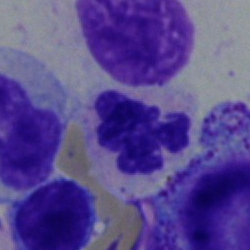 Q: What is the morphological classification of this cell?
A: It is a segmented neutrophil.